Peripheral blood film
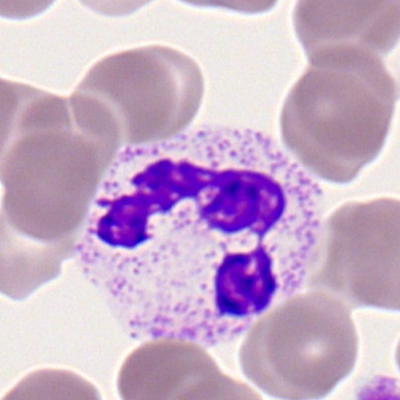

Specimen: peripheral blood film.
Morphological class: segmented neutrophil.